Bone marrow aspirate smear — 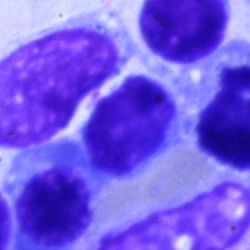A lymphocyte.